Image size 250×250 · bone marrow smear · cell of interest centered in the field: 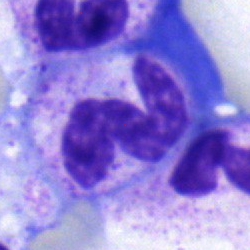 Classification — neutrophil (band).